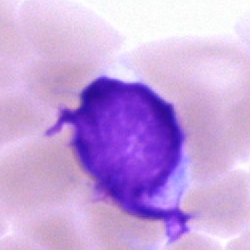
Q: What cell is this?
A: It is an unidentifiable cell.